Bone marrow aspirate smear.
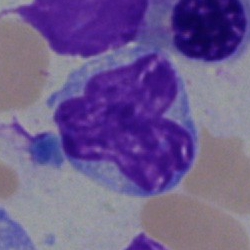 Morphology consistent with a lymphocyte.